Pappenheim-stained; bone marrow aspirate smear: 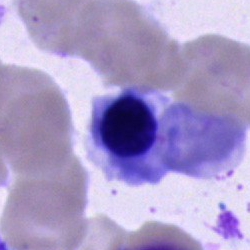A nucleated red cell.